250×250; cropped around one cell; bone marrow aspirate smear: 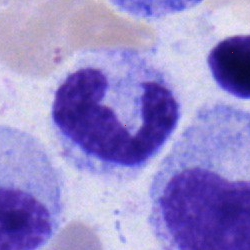
Q: Which cell type is shown here?
A: Stab cell.